Bone marrow aspirate smear · field centered on one cell:
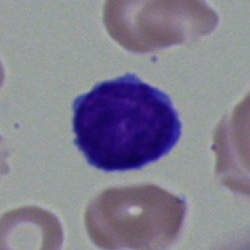

Specimen: bone marrow aspirate smear.
Classification: lymphocyte.
Lineage: lymphoid.